Bone marrow aspirate smear:
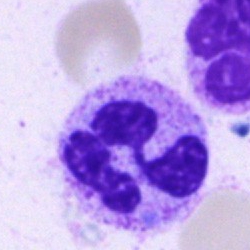 Impression → polymorphonuclear neutrophil.